Bone marrow smear — 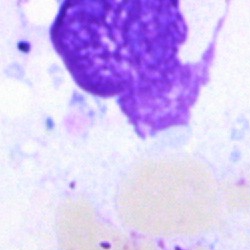
Classification: artifact.